Bone marrow smear.
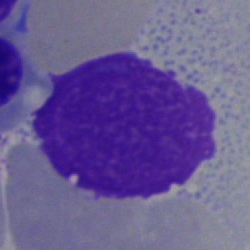Morphology — artifact.